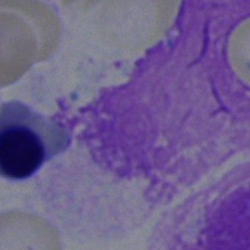 An artifact on a bone marrow smear.